Bone marrow smear; 250 by 250 pixels: 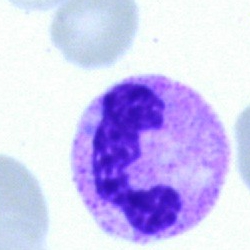A segmented neutrophil.